Peripheral blood smear:
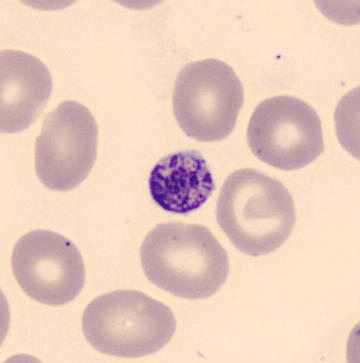

The classification is platelet (thrombocyte).